Bone marrow smear
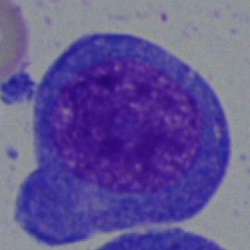
Showing a blast.